Bone marrow aspirate smear · May-Grünwald-Giemsa stain: 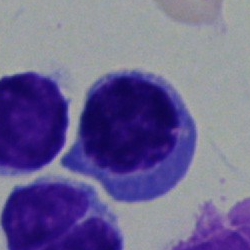
This is a nucleated red cell.